Bone marrow smear. Cropped around one cell.
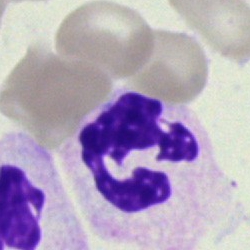

The cell shown is a segmented neutrophil.